Field centered on one cell. Bone marrow aspirate smear. Brightfield, 40× oil-immersion objective:
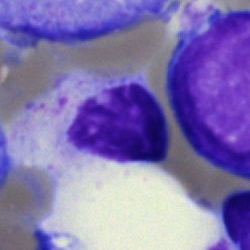

Cell — artifact.